Bone marrow aspirate smear · single-cell crop · brightfield, 40× oil-immersion objective:
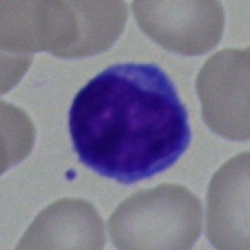
The morphological class is lymphocyte.